May-Grünwald-Giemsa/Pappenheim stain · bone marrow aspirate smear · 250×250 px:
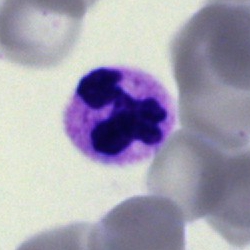

{"cell_type": "polymorphonuclear neutrophil", "lineage": "myeloid"}